Single-cell crop; bone marrow smear; image size 250×250.
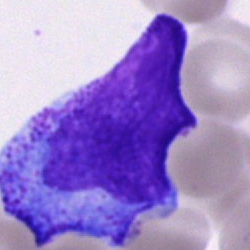This is a progranulocyte.